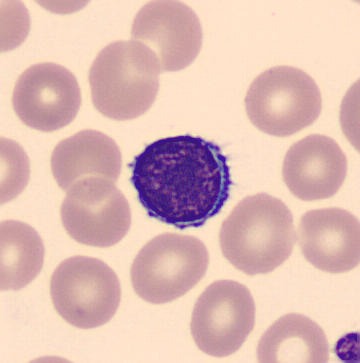Acquisition: 360×363 · MGG stain · peripheral blood smear.
Cell — lymphocyte.